Bone marrow smear · 250×250 px · May-Grünwald-Giemsa/Pappenheim stain — 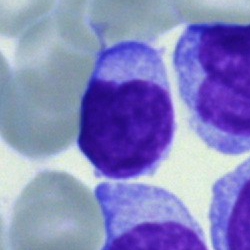

Morphology consistent with a lymphocyte.